Cropped around one cell; bone marrow smear:
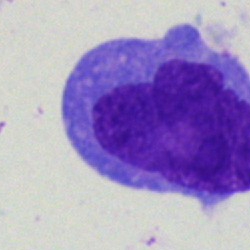 A monocyte.